Bone marrow smear:
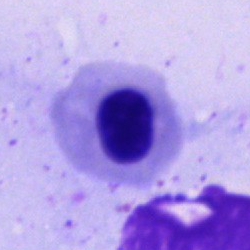
Normoblast.